250×250 px; bone marrow smear — 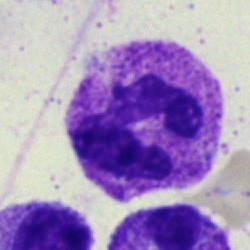
Specimen: bone marrow aspirate smear.
Cell type: polymorphonuclear neutrophil.
Lineage: myeloid.